Single-cell crop; peripheral blood smear
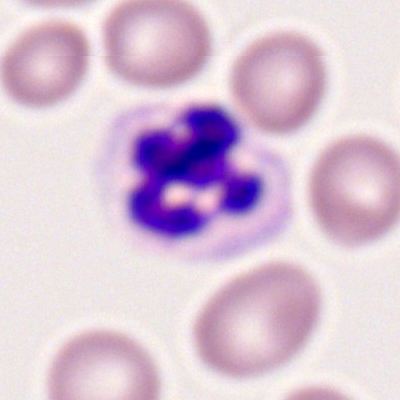
Morphology → neutrophil (segmented).